Bone marrow aspirate smear.
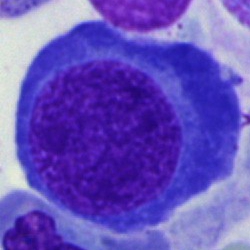

Cell: nucleated red blood cell.